Bone marrow smear. 250×250
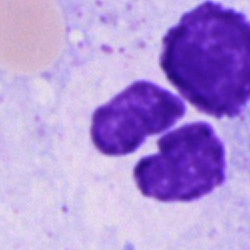
This is an artefact.